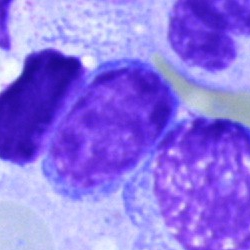Showing a lymphocyte.